Bone marrow aspirate smear.
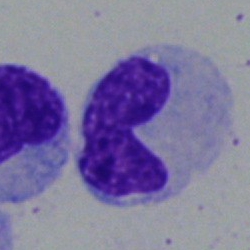Impression → neutrophil (band).